Bone marrow aspirate smear; field centered on one cell.
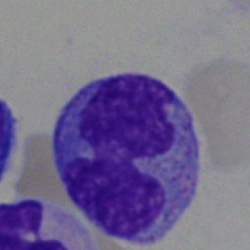

The cell shown is a monocyte.